Brightfield microscopy, 40× oil immersion · bone marrow aspirate smear
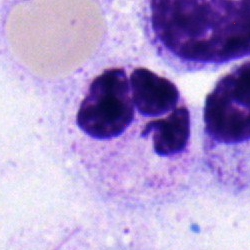 The cell shown is a segmented neutrophil.